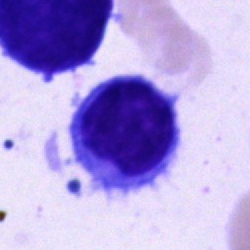Showing a lymphocyte.